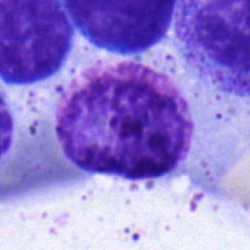Showing a basophil.